Bone marrow aspirate smear · 250×250.
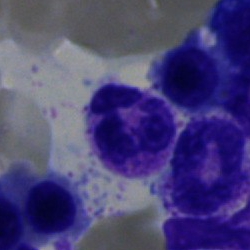Morphology consistent with a neutrophil (segmented).